Bone marrow smear; cell of interest centered in the field:
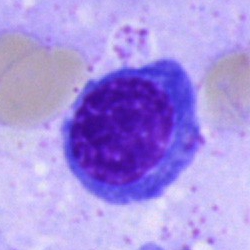Specimen: bone marrow smear.
Cell type: nucleated red cell.
Lineage: erythroid.